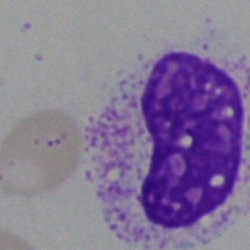
An artifact on a bone marrow smear.